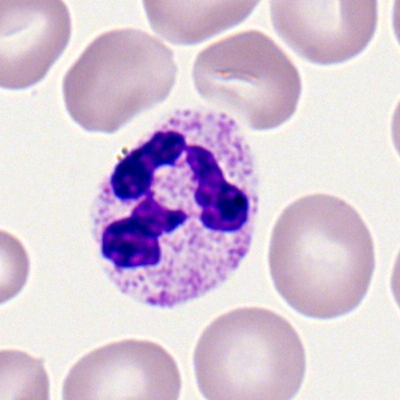
Morphology consistent with a segmented neutrophil.